Bone marrow smear · 40× objective, oil immersion:
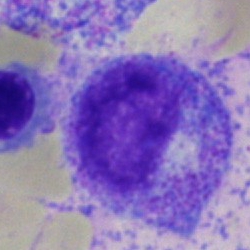 Morphology — myelocyte.